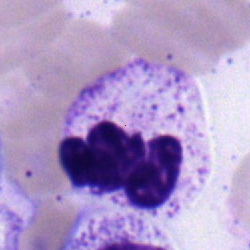 {"cell_type": "neutrophil (segmented)", "lineage": "myeloid"}